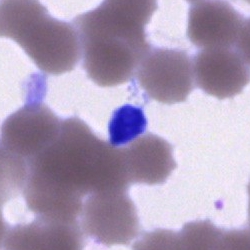

Morphological class = artefact.